MGG stain; cropped around one cell; peripheral blood film — 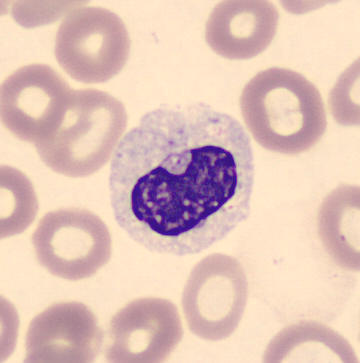Impression — myelocyte.